Bone marrow smear.
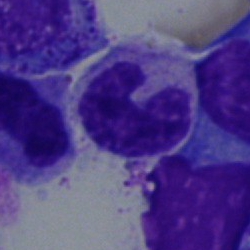 Q: Which cell type is shown here?
A: This is a stab cell.